Bone marrow smear: 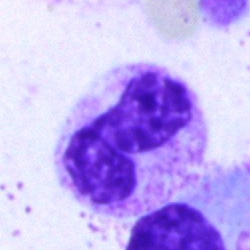
Morphology → stab cell.